Bone marrow aspirate smear · 250×250: 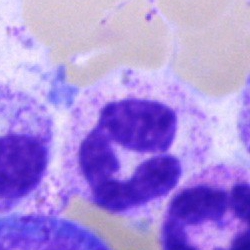 Q: What is the morphological classification of this cell?
A: It is a polymorphonuclear neutrophil.